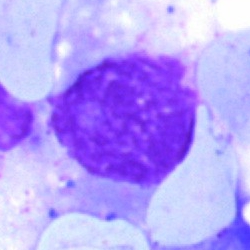
An artifact.